Bone marrow aspirate smear:
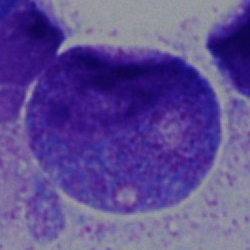
Q: What is the morphological classification of this cell?
A: This is a promyelocyte.